Cell of interest centered in the field. Brightfield, 40× oil-immersion objective. Bone marrow smear — 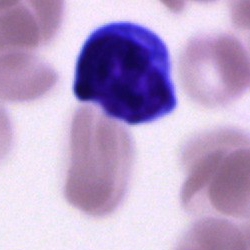 Cell at the center identified as a lymphocyte.